Peripheral blood film. Cell of interest centered in the field. 100× oil immersion, 14.14 px/µm
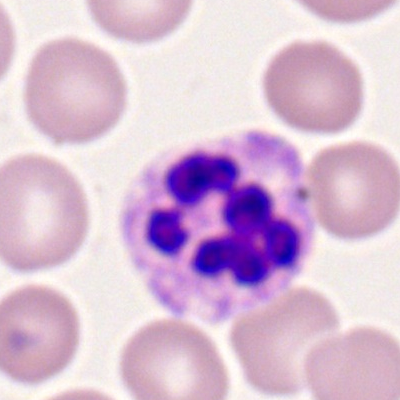

Morphology consistent with a neutrophil (segmented).